Cell of interest centered in the field; 250 by 250 pixels; bone marrow smear
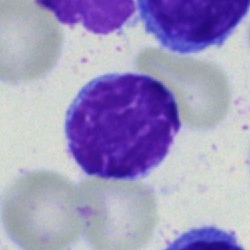 Cell = lymphocyte.